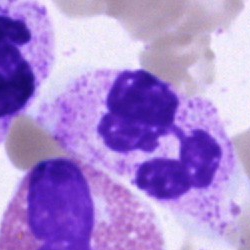The cell is polymorphonuclear neutrophil.